40× objective, oil immersion. 250×250 px. Bone marrow smear: 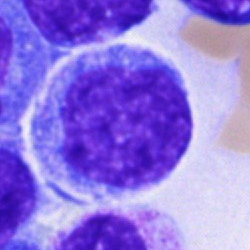
Q: What is shown here?
A: It is a blast cell.